Cell of interest centered in the field · bone marrow smear: 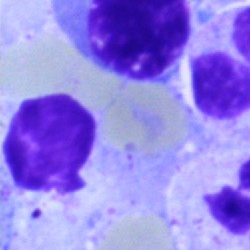Showing an artefact.